Bone marrow aspirate smear — 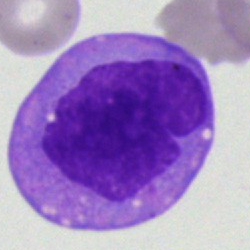 A blast.